Bone marrow aspirate smear · Pappenheim-stained:
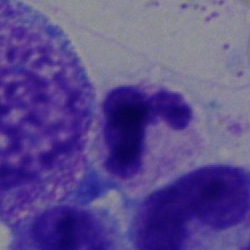

Morphological class: polymorphonuclear neutrophil.